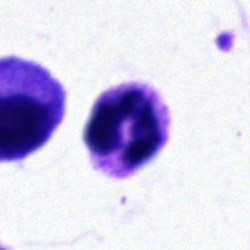
Cell at the center identified as a polymorphonuclear neutrophil.